Peripheral blood smear; single-cell crop — 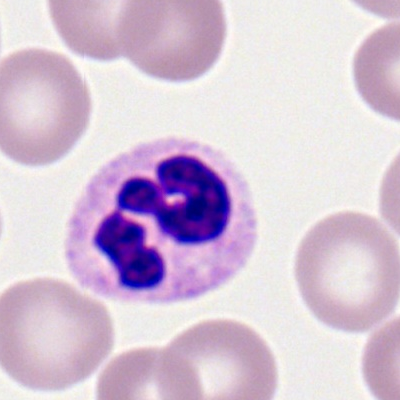
Segmented neutrophil.